Bone marrow aspirate smear · cropped around one cell · 40× objective, oil immersion
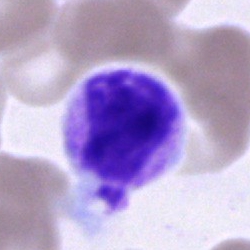
Cell type = myelocyte.